Bone marrow smear:
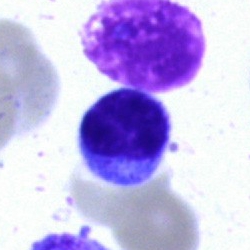Cell = lymphocyte.